Field centered on one cell. Bone marrow smear — 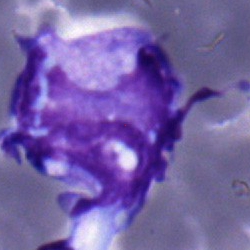Q: What is the morphological classification of this cell?
A: A monocyte.